MGG-stained; single-cell crop; bone marrow aspirate smear: 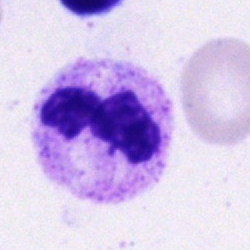
A neutrophil (segmented).